Bone marrow aspirate smear — 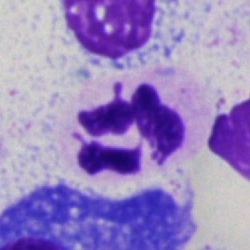

Classification = neutrophil (segmented).